Bone marrow aspirate smear — 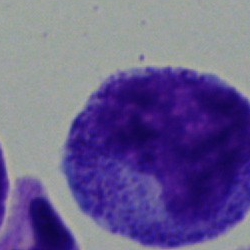 Impression — promyelocyte.